Bone marrow smear. Cropped around one cell:
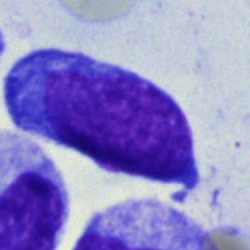{"cell_type": "blast"}